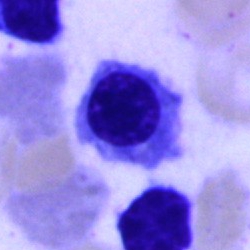

Q: What type of cell is this?
A: This is a nucleated red blood cell.